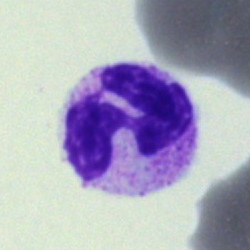

Morphology consistent with a segmented neutrophil.